Bone marrow aspirate smear; 40× objective, oil immersion; May-Grünwald-Giemsa stain: 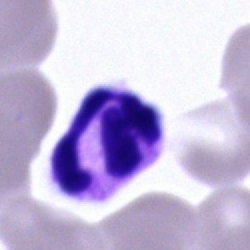The cell shown is a polymorphonuclear neutrophil.